250×250 px; bone marrow smear; cropped around one cell:
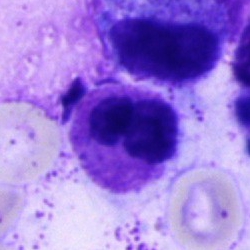

Morphology → polymorphonuclear neutrophil.